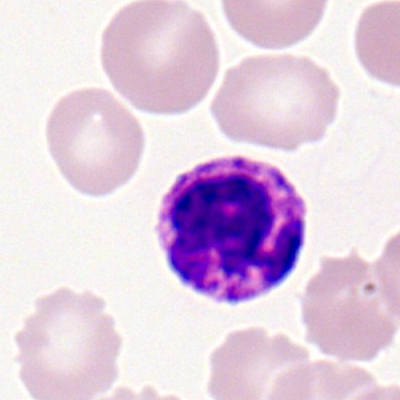

Cell at the center identified as a basophil.